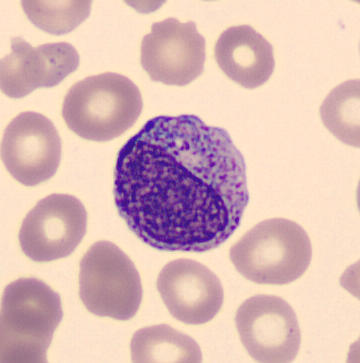

Impression → myelocyte.